Bone marrow aspirate smear. Field centered on one cell — 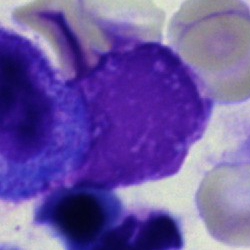
Q: What is shown here?
A: It is an artifact.